Brightfield microscopy, 40× oil immersion; May-Grünwald-Giemsa/Pappenheim stain; bone marrow smear:
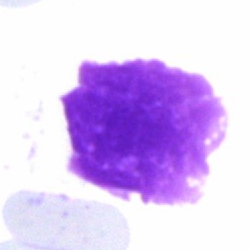

{"cell_type": "Gumprecht shadow"}